Bone marrow smear
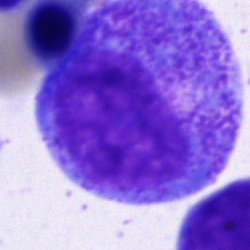

Showing a progranulocyte.